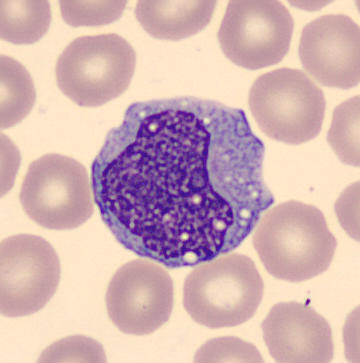Q: What is this?
A: It is a monocyte.